Bone marrow smear
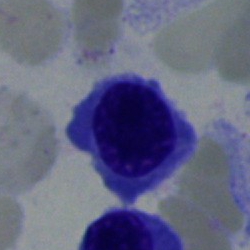 Morphology consistent with a nucleated red blood cell.